Peripheral blood film · cropped around one cell · 360×363 px.
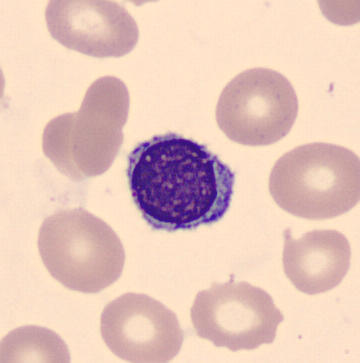
Cell at the center identified as a lymphocyte.